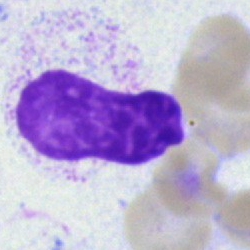
Cell at the center identified as an artefact.